May-Grünwald-Giemsa stain. Bone marrow aspirate smear
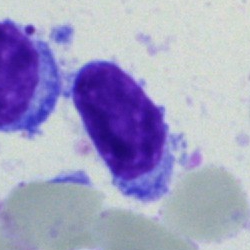The morphological class is lymphocyte.